Peripheral blood smear
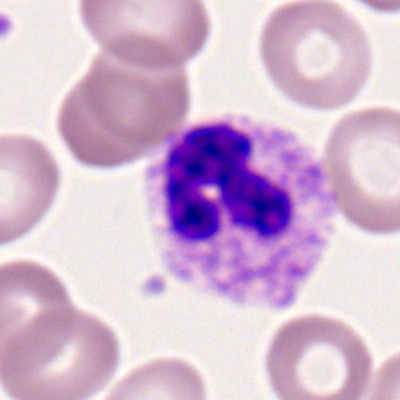
Showing a neutrophil (segmented).